Bone marrow smear.
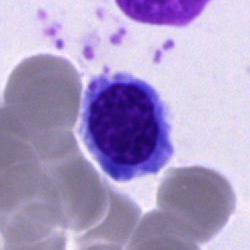
Morphological class — normoblast.